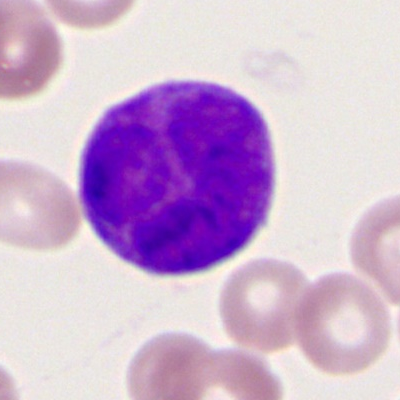Impression → myeloblast.